250×250; field centered on one cell; bone marrow aspirate smear:
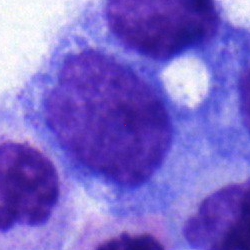 The cell is progranulocyte.